Bone marrow smear; image size 250×250: 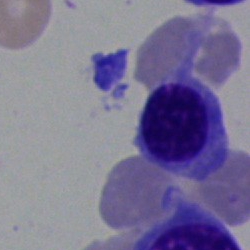
A nucleated red cell.